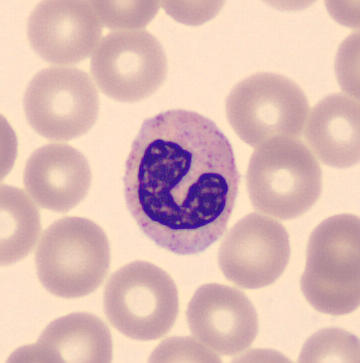

Cropped around one cell; peripheral blood smear.

Band-form neutrophil.